Bone marrow aspirate smear.
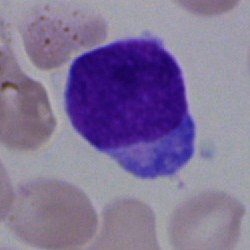

Lymphocyte.